Peripheral blood film · 400×400 px — 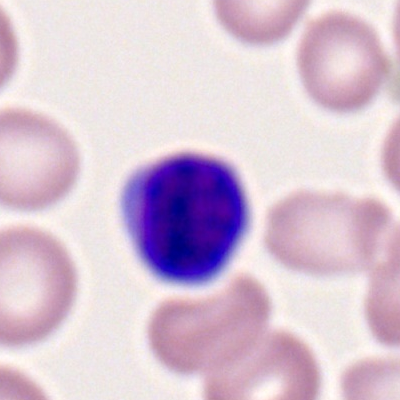Q: What type of cell is this?
A: This is a typical lymphocyte.